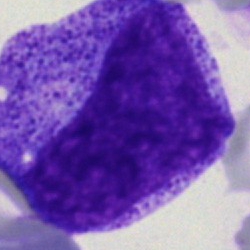Specimen: bone marrow smear.
Cell: promyelocyte.
Lineage: myeloid.